Peripheral blood smear
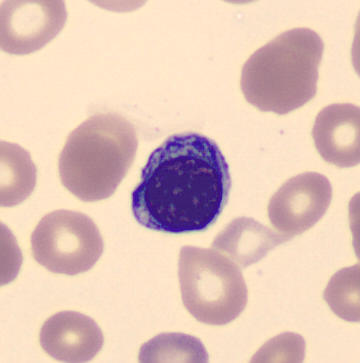 Specimen: peripheral blood film.
Cell type: nucleated red blood cell.